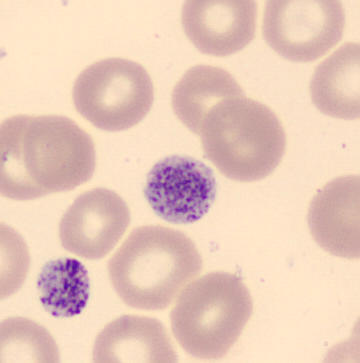

Peripheral blood film; CellaVision DM96.
Morphological class: platelet.